Peripheral blood film
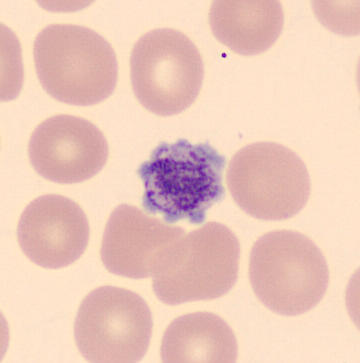Platelet.